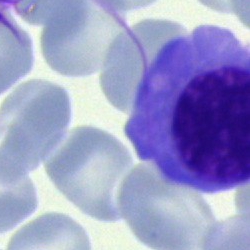
Impression → nucleated red blood cell.